250×250 px. May-Grünwald-Giemsa stain. Bone marrow smear.
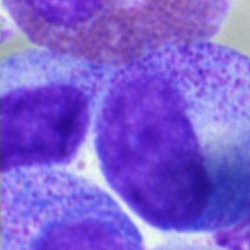

Specimen: bone marrow aspirate smear.
Cell type: progranulocyte.
Lineage: myeloid.